Bone marrow aspirate smear · 40× oil immersion.
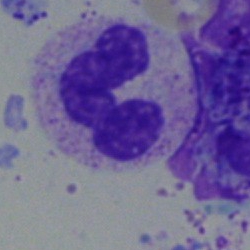

The cell type is segmented neutrophil.